Field centered on one cell · bone marrow smear:
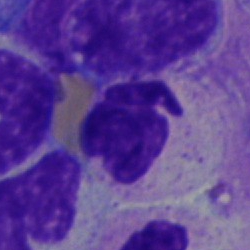
Impression → polymorphonuclear neutrophil.